Bone marrow smear — 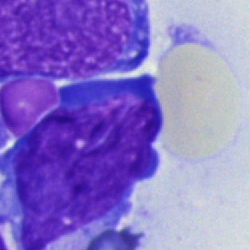 Morphological class: blast.